Peripheral blood smear
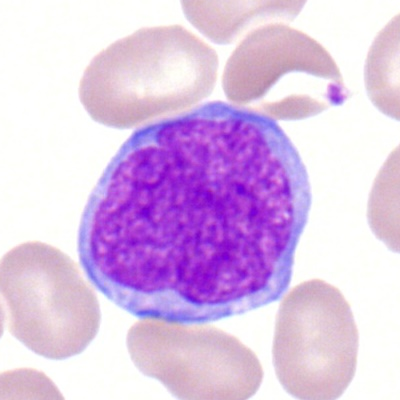Cell type: myeloid blast.